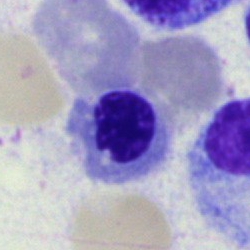

{"cell_type": "nucleated red blood cell", "lineage": "erythroid"}